Bone marrow aspirate smear — 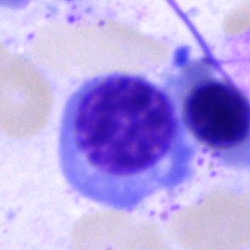A normoblast.